Bone marrow smear · single-cell crop · brightfield, 40× oil-immersion objective:
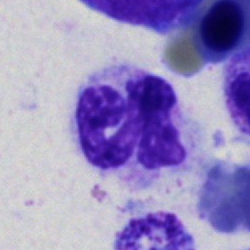

A neutrophil (segmented).